Field centered on one cell. Bone marrow smear — 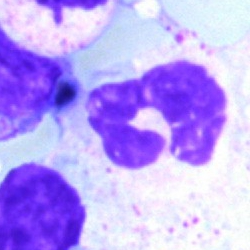

Q: What is shown here?
A: A polymorphonuclear neutrophil.